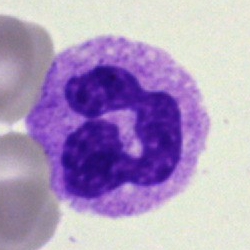

Polymorphonuclear neutrophil.